Pappenheim-stained. Bone marrow aspirate smear:
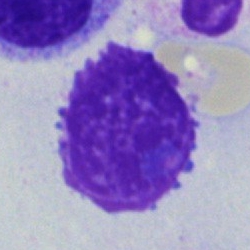 Cell at the center identified as an artefact.